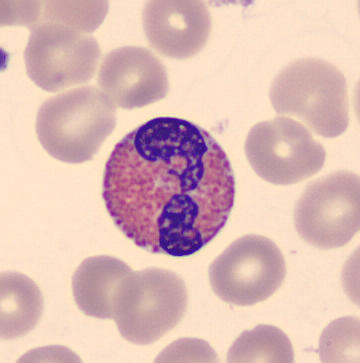

Morphological class: eosinophil.